M8 digital microscope (Precipoint), 100× oil immersion · peripheral blood smear: 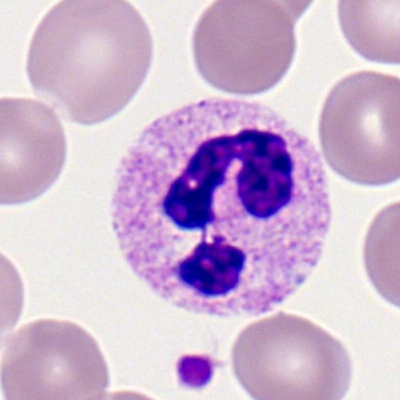

Morphology → neutrophil (segmented).